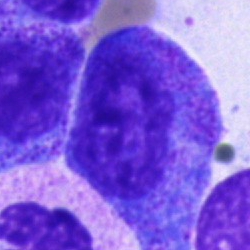

Morphology consistent with a promyelocyte.